Cropped around one cell; bone marrow smear.
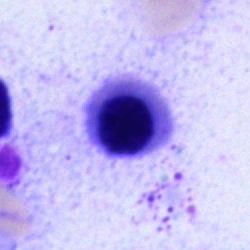

A nucleated red blood cell.